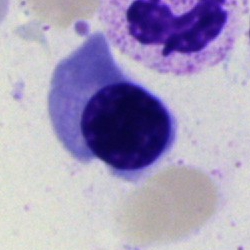

Q: Which cell type is shown here?
A: A nucleated red blood cell.